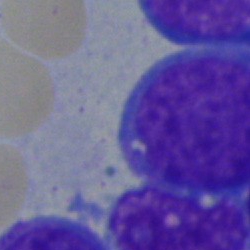
Impression — blast.